250×250 px. Bone marrow smear. Field centered on one cell.
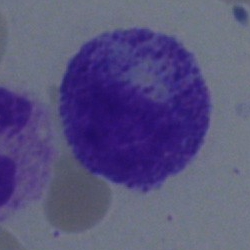Classification — myelocyte.